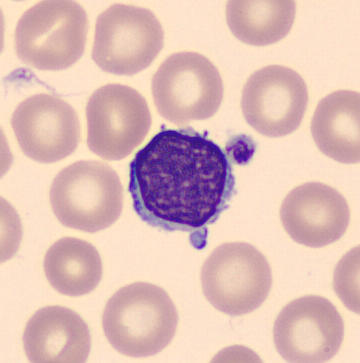
Q: What type of cell is this?
A: Lymphocyte. Peripheral blood film.